Bone marrow smear.
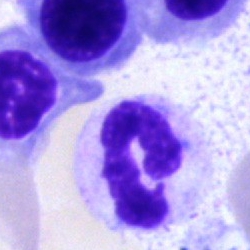

A neutrophil (segmented).